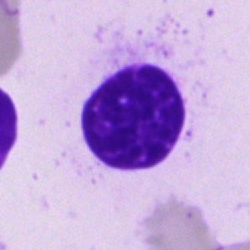Morphology — artifact.